40× objective, oil immersion · bone marrow smear · cell of interest centered in the field: 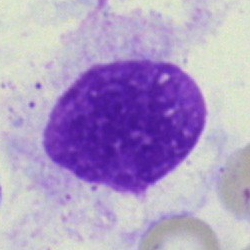 Q: What is shown here?
A: An artefact.